Peripheral blood film; 360×363; May Grünwald-Giemsa stain.
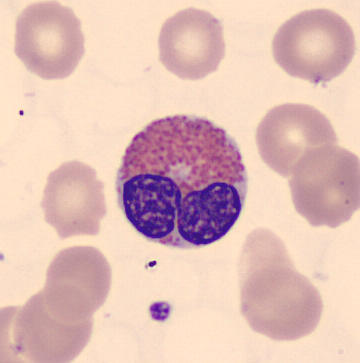 An eosinophilic granulocyte.